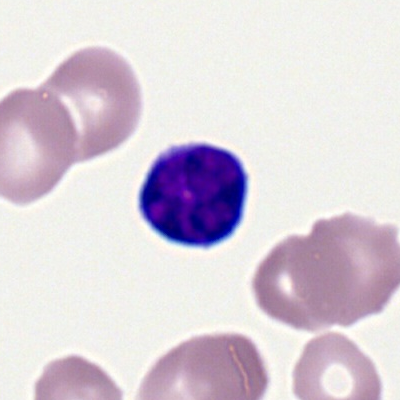 Q: What is shown here?
A: This is a typical lymphocyte.